Bone marrow smear. MGG-stained
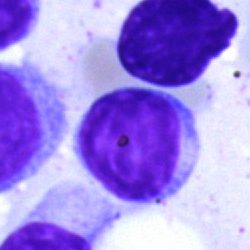The cell shown is a lymphocyte.